Image size 250×250 · bone marrow smear · 40× objective, oil immersion — 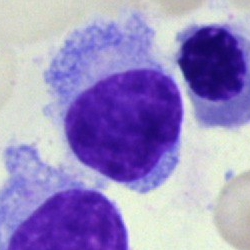
{"cell_type": "hairy cell"}